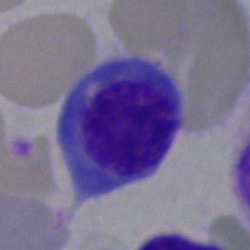

Q: What cell is this?
A: It is a normoblast.